Bone marrow aspirate smear; 250×250.
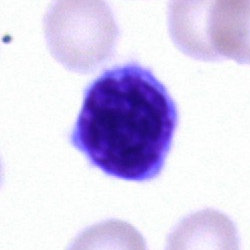

Classification: lymphocyte.